Bone marrow smear · 250×250 — 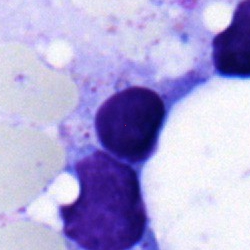
Specimen: bone marrow smear.
Cell: nucleated red blood cell.